Bone marrow smear: 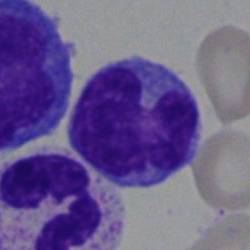 Impression — monocyte.